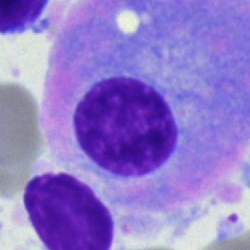

Classification = plasma cell.